Bone marrow aspirate smear: 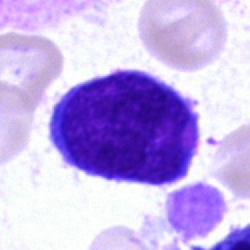

Morphological class: blast cell.